Bone marrow smear.
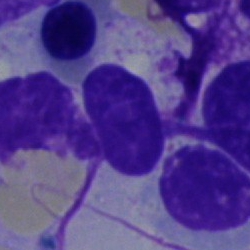
Specimen: bone marrow smear.
Cell: artifact.